250 by 250 pixels · bone marrow smear · single-cell crop — 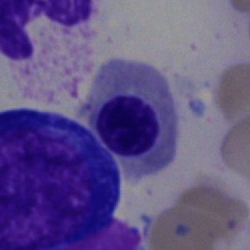 Q: What cell is this?
A: This is a nucleated red cell.